Bone marrow aspirate smear — 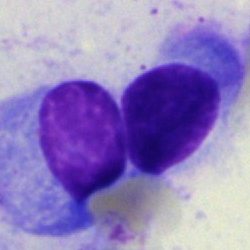
The morphological class is plasmacyte.